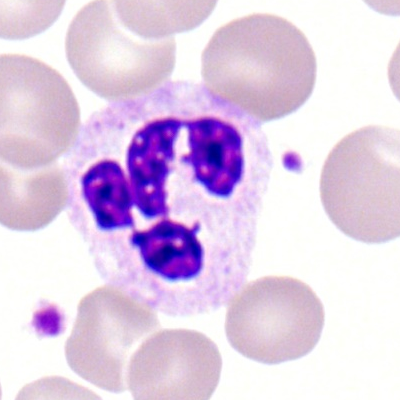Q: Which cell type is shown here?
A: Segmented neutrophil.